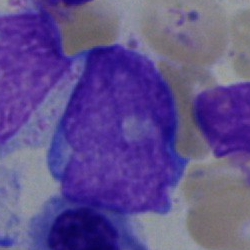Classification — blast.